Bone marrow aspirate smear · MGG-stained — 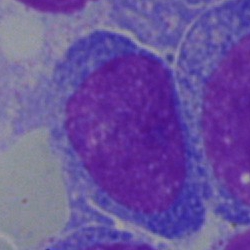
A blast.